Bone marrow smear; cell of interest centered in the field; Pappenheim-stained.
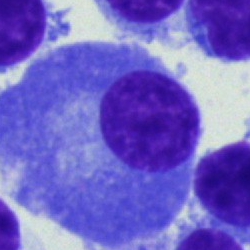
Q: Which cell type is shown here?
A: A plasma cell.